Bone marrow smear:
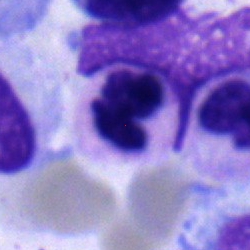

The cell shown is a polymorphonuclear neutrophil.